Bone marrow aspirate smear
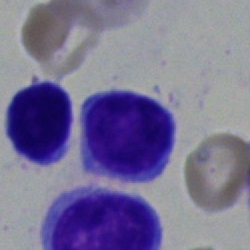
A lymphocyte.